Bone marrow aspirate smear
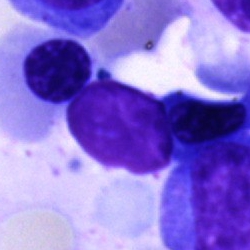 Morphology — unidentifiable cell.